Bone marrow aspirate smear — 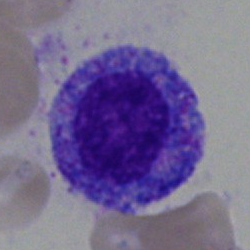

Showing a progranulocyte.